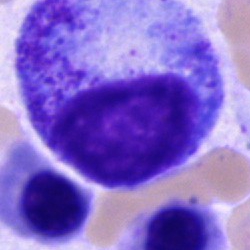Impression — progranulocyte.